250×250; bone marrow smear; May-Grünwald-Giemsa stain
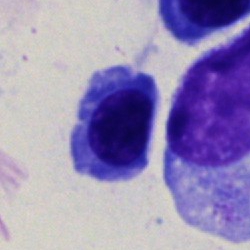This is a nucleated red cell.